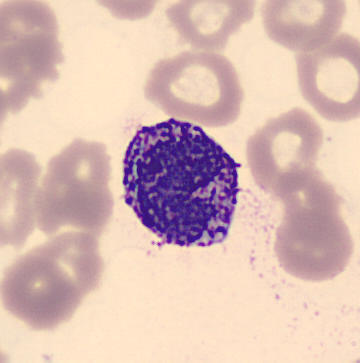
Q: What is this?
A: It is a basophilic granulocyte.
Preparation: Field centered on one cell · peripheral blood film.